360×363 px. Peripheral blood film. Single-cell crop: 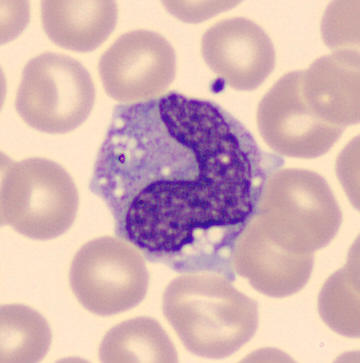 Monocyte.